Bone marrow aspirate smear.
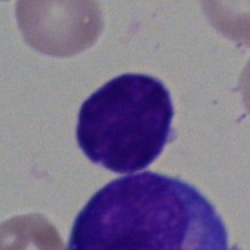

Showing a blast.